250×250 px; bone marrow aspirate smear — 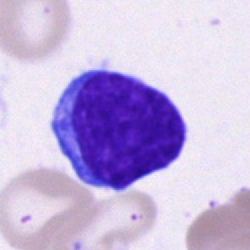

Lymphocyte.